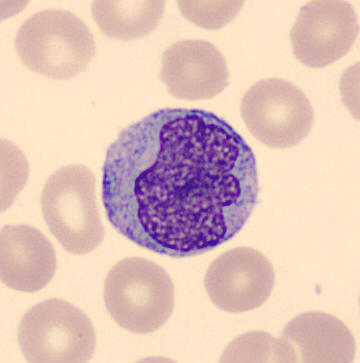Q: What type of cell is this?
A: Monocyte.

Preparation: Peripheral blood smear. Imaged on a CellaVision DM96 analyser. Field centered on one cell.